Bone marrow smear: 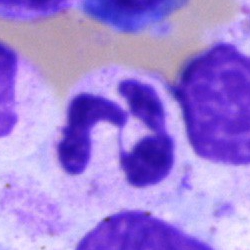
{"cell_type": "segmented neutrophil", "lineage": "myeloid"}